Bone marrow smear:
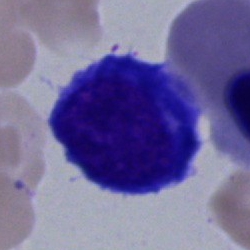
Showing a nucleated red cell.